Bone marrow aspirate smear: 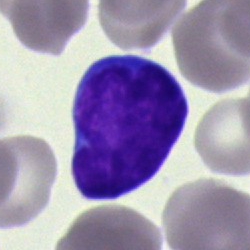

Q: What cell is this?
A: Blast cell.